Bone marrow smear.
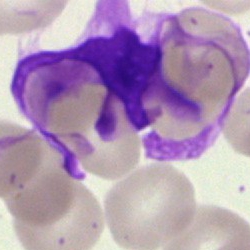Impression — artifact.